Bone marrow aspirate smear — 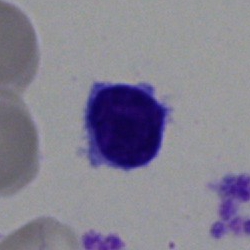 Cell — lymphocyte.